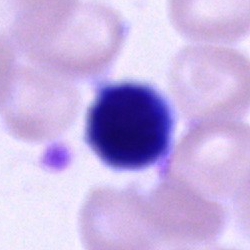 The classification is unidentifiable cell.